Bone marrow smear · 40× oil immersion:
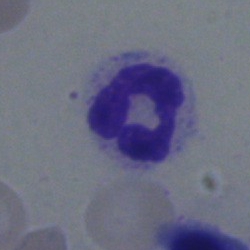

Cell — segmented neutrophil.